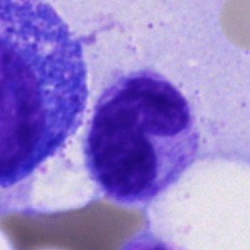 Cell: metamyelocyte.